Bone marrow aspirate smear. MGG-stained. 250×250 px — 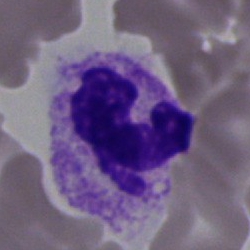 Specimen: bone marrow aspirate smear.
Cell: neutrophil (segmented).